Bone marrow aspirate smear: 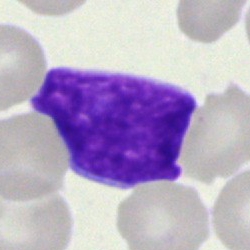
A blast.